Brightfield, 100× oil-immersion objective; peripheral blood smear; 400 by 400 pixels
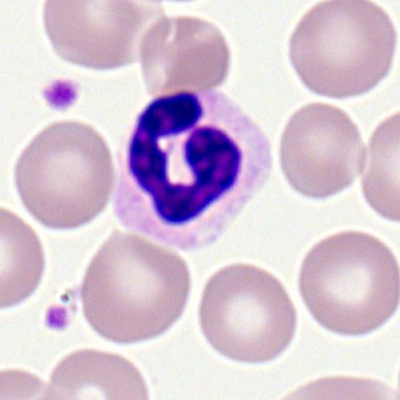 Morphological class: segmented neutrophil.